Bone marrow smear:
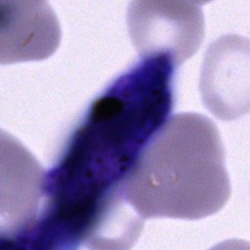Impression — artifact.